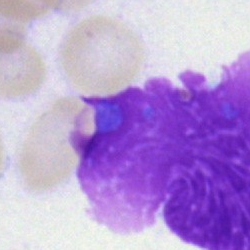Q: What is shown here?
A: It is an artefact.